Bone marrow aspirate smear:
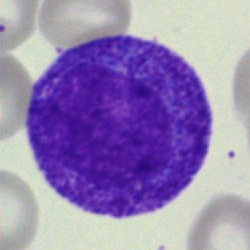Promyelocyte.